Bone marrow aspirate smear.
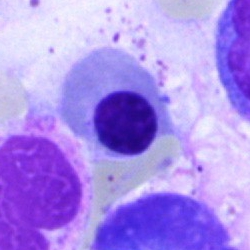
Q: What is shown here?
A: This is a nucleated red cell.